Bone marrow smear — 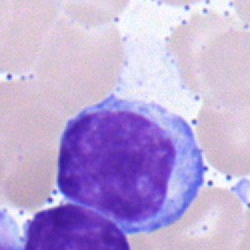

Classification = lymphocyte.